Bone marrow smear.
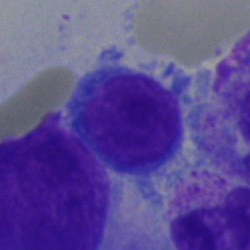

Cell at the center identified as a lymphocyte.